360×363 px. Peripheral blood smear: 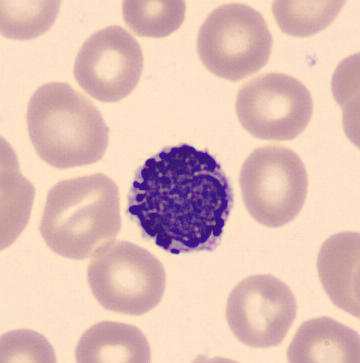
Impression → basophil.